Bone marrow aspirate smear:
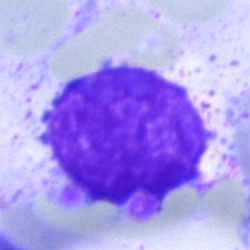

This is an artefact.